Bone marrow smear
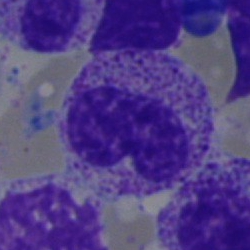

Cell type — metamyelocyte.